Bone marrow smear: 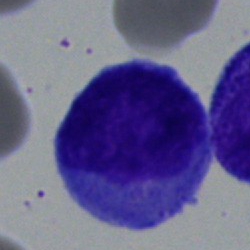 The cell shown is a blast.